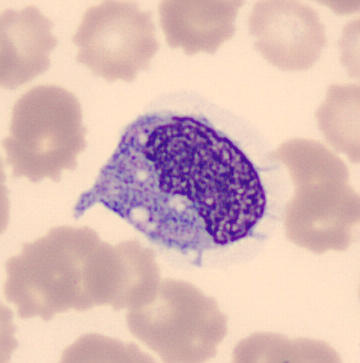 Cell at the center identified as a monocyte. Acquisition: Peripheral blood smear.